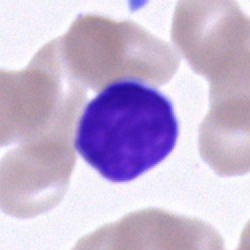 Morphological class: lymphocyte.